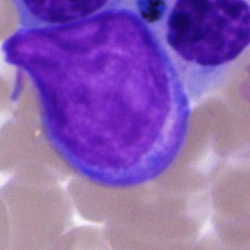
Q: Identify the cell.
A: Blast.